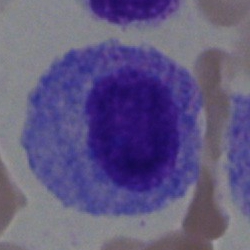 Morphology — myelocyte.